100× oil immersion, 14.14 px/µm. Peripheral blood smear:
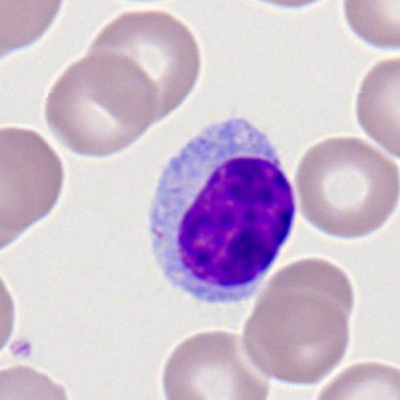

Morphology consistent with a typical lymphocyte.